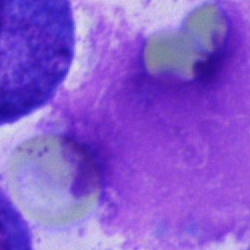 The cell shown is an artefact.